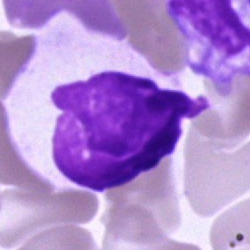
Cell — unidentifiable cell.